Single-cell crop · bone marrow smear
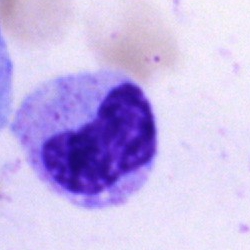

Classification: metamyelocyte.